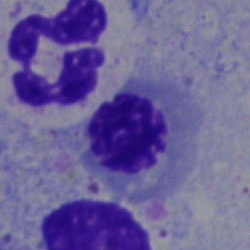

Classification = nucleated red cell.